Bone marrow smear; May-Grünwald-Giemsa stain; cropped around one cell: 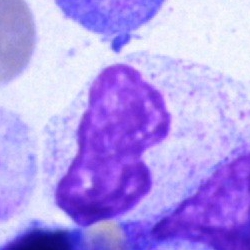Cell at the center identified as an artefact.